Peripheral blood smear; Romanowsky-type stain
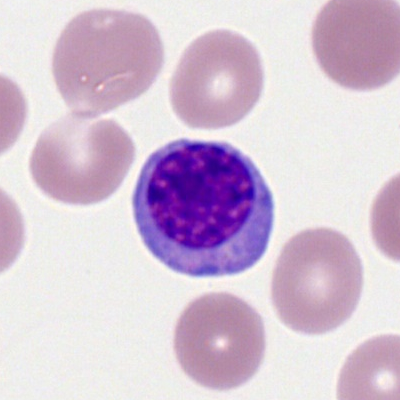

Specimen: peripheral blood film.
Cell type: typical lymphocyte.